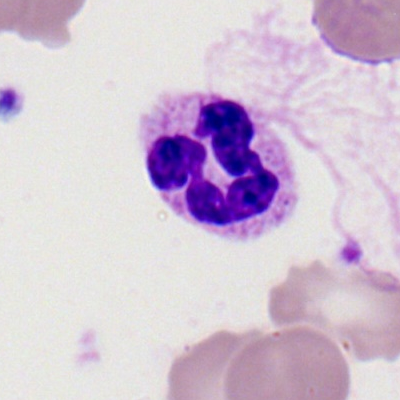

Q: What type of cell is this?
A: Polymorphonuclear neutrophil.